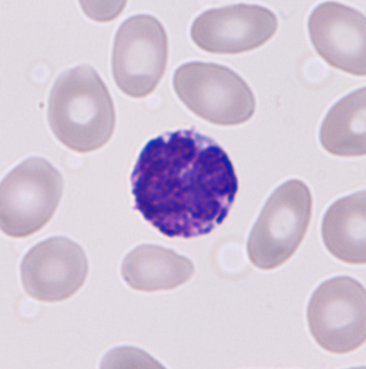Peripheral blood smear. Q: What is the morphological classification of this cell?
A: This is a basophilic granulocyte.